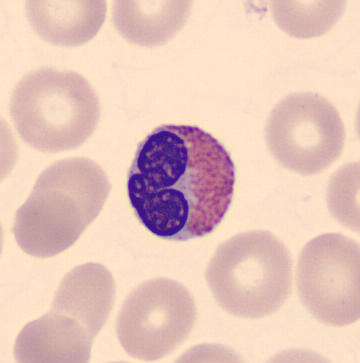

The cell shown is an eosinophilic granulocyte. Image: Peripheral blood smear.